Bone marrow aspirate smear · single-cell crop · 250×250:
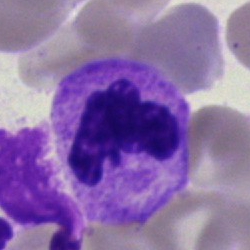

A segmented neutrophil.